Peripheral blood smear
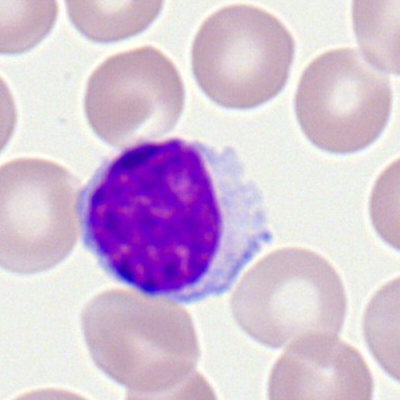
Lymphocyte.